Bone marrow aspirate smear — 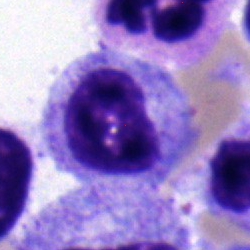

Morphology consistent with a myelocyte.